Bone marrow aspirate smear; May-Grünwald-Giemsa stain — 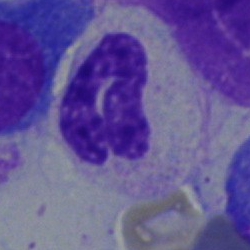 Q: What is the morphological classification of this cell?
A: This is a band-form neutrophil.